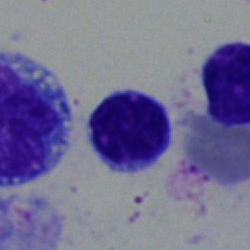

Specimen: bone marrow smear.
Cell: lymphocyte.
Lineage: lymphoid.